Bone marrow aspirate smear. May-Grünwald-Giemsa stain
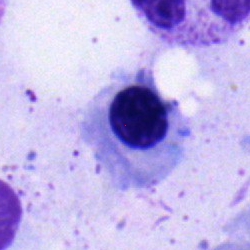Q: What cell is this?
A: A normoblast.